Bone marrow aspirate smear · Pappenheim-stained · 40× objective, oil immersion
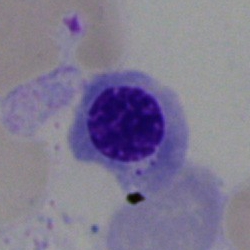
{"cell_type": "nucleated red blood cell", "lineage": "erythroid"}